Bone marrow smear:
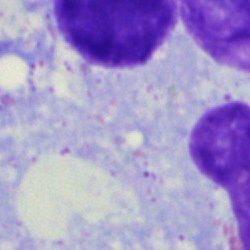

Cell at the center identified as an artifact.